250×250 px; bone marrow smear: 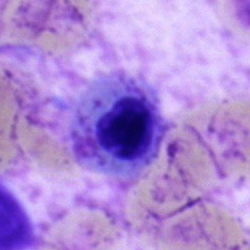 An erythroblast.